Bone marrow aspirate smear; 250×250 px
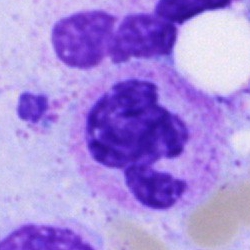The cell shown is a neutrophil (segmented).